Bone marrow aspirate smear.
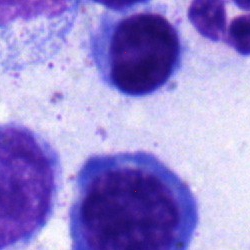
The cell shown is a lymphocyte.